Bone marrow smear
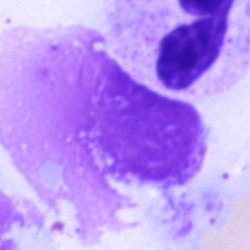 Q: What is shown here?
A: Artifact.